Bone marrow smear. Brightfield, 40× oil-immersion objective — 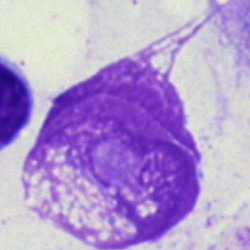

An artefact.